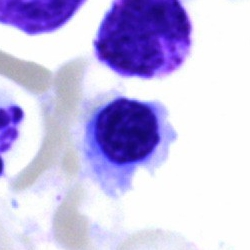 {"cell_type": "erythroblast", "lineage": "erythroid"}